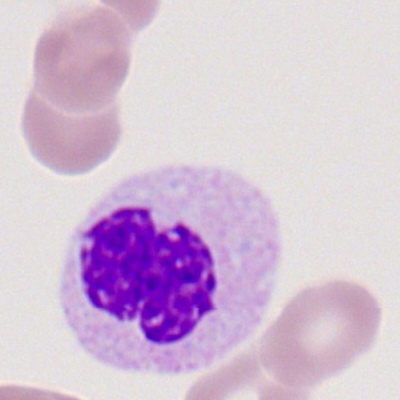
Morphological class: segmented neutrophil.